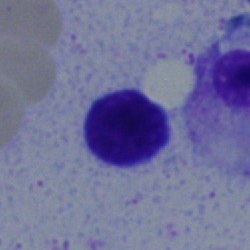Morphology — lymphocyte.